Bone marrow smear. Image size 250×250. Pappenheim-stained
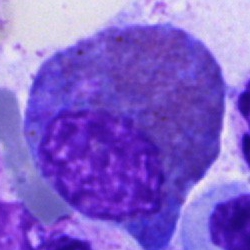Q: Which cell type is shown here?
A: Eosinophilic granulocyte.